Bone marrow aspirate smear: 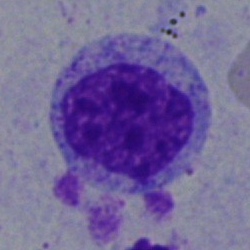 Q: Identify the cell.
A: It is a myelocyte.